Cropped around one cell. 40× oil immersion. Bone marrow aspirate smear:
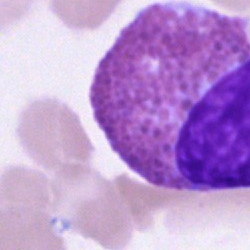 An eosinophilic granulocyte.